Image size 250×250. May-Grünwald-Giemsa stain. Bone marrow smear — 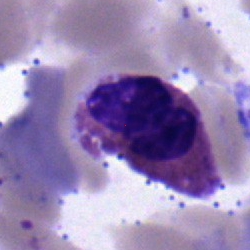
Eosinophilic granulocyte.